Cell of interest centered in the field; 40× oil immersion; bone marrow aspirate smear — 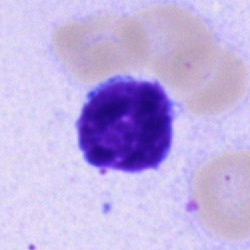
The cell shown is a lymphocyte.